250×250 · May-Grünwald-Giemsa/Pappenheim stain · bone marrow aspirate smear: 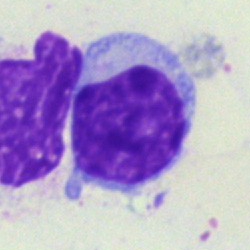Lymphocyte.